Bone marrow aspirate smear.
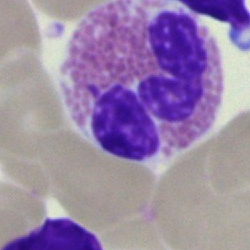 Classification = eosinophil.